Bone marrow aspirate smear — 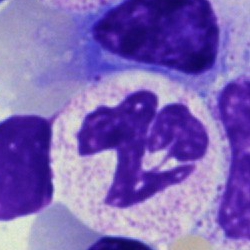
The cell type is segmented neutrophil.